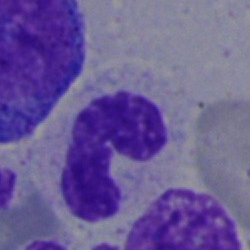
This is a band-form neutrophil.